Cropped around one cell. Bone marrow aspirate smear: 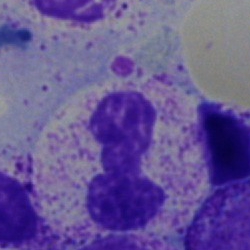 A stab cell.